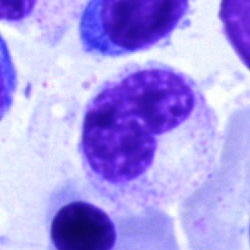 Bone marrow smear showing a band-form neutrophil.